Bone marrow smear. Cropped around one cell: 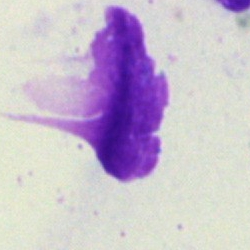
The cell shown is an artefact.